Bone marrow aspirate smear · cell of interest centered in the field.
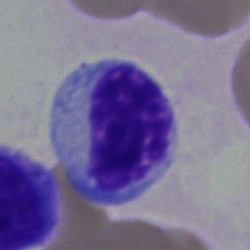
Specimen: bone marrow aspirate smear.
Classification: myelocyte.
Lineage: myeloid.